100× oil immersion · peripheral blood film.
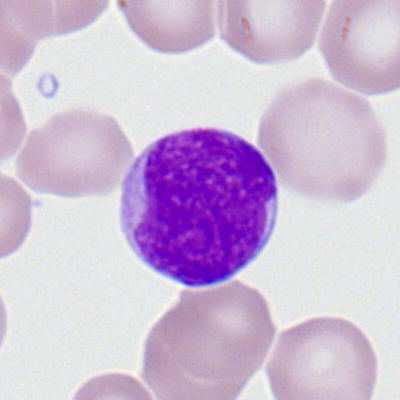

Morphology → myeloid blast.